Bone marrow aspirate smear.
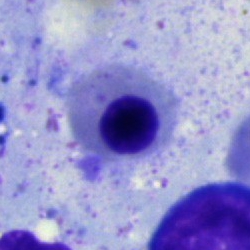This is a nucleated red cell.